Bone marrow aspirate smear:
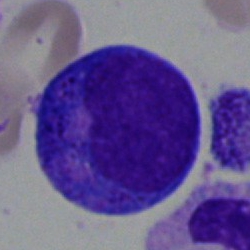 Q: What cell is this?
A: A progranulocyte.